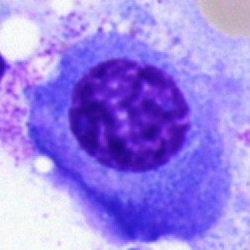 Single-cell crop from a bone marrow smear: plasma cell.